Brightfield, 40× oil-immersion objective. Bone marrow aspirate smear.
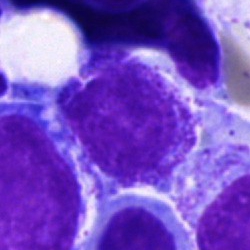

Q: What is the morphological classification of this cell?
A: Promyelocyte.